Bone marrow aspirate smear. Brightfield, 40× oil-immersion objective:
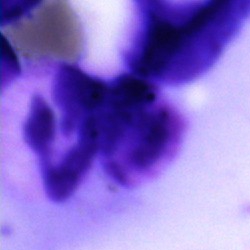
Showing an artefact.